May-Grünwald-Giemsa/Pappenheim stain. Bone marrow smear.
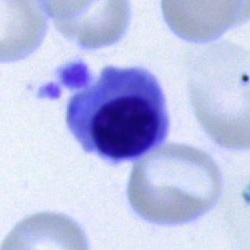 Showing a nucleated red blood cell.